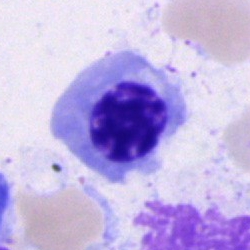 Bone marrow aspirate smear, cell at the center — nucleated red blood cell.